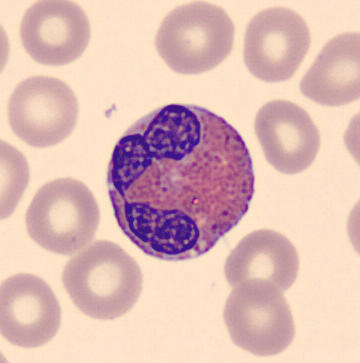
Cell — eosinophilic granulocyte.